Bone marrow smear
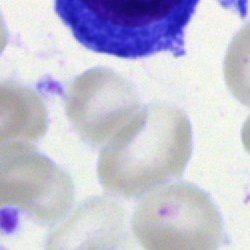

Cell type: unidentifiable cell.